Bone marrow aspirate smear.
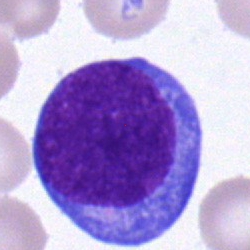

Impression — blast.